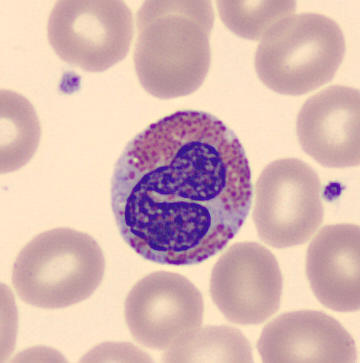Peripheral blood film.
{"cell_type": "eosinophilic granulocyte", "lineage": "myeloid"}